Bone marrow aspirate smear; 40× objective, oil immersion: 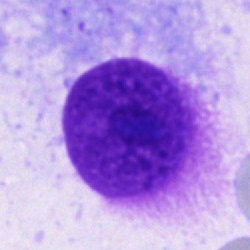

Cell = other cell type.